Bone marrow smear:
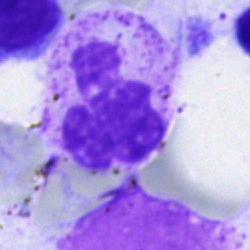
This is a polymorphonuclear neutrophil.